Bone marrow smear; MGG-stained:
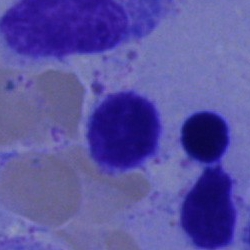

{"cell_type": "lymphocyte", "lineage": "lymphoid"}